Bone marrow smear
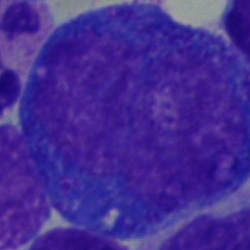
Morphology — proerythroblast.